Pappenheim-stained; bone marrow smear.
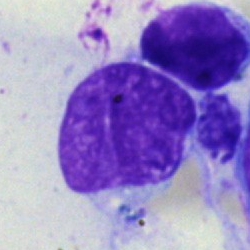

Cell at the center identified as an artifact.